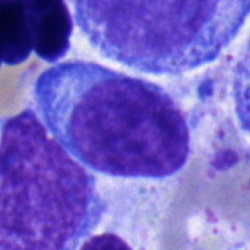 Impression — blast.